Bone marrow smear · May-Grünwald-Giemsa/Pappenheim stain · field centered on one cell — 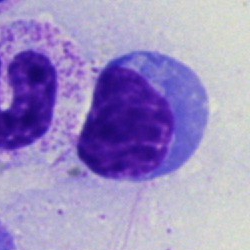
Specimen: bone marrow smear.
Cell: erythroblast.